250×250. Bone marrow smear. Field centered on one cell.
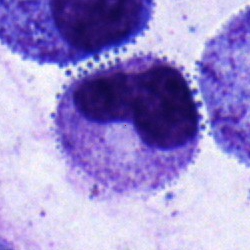{"cell_type": "neutrophil (band)"}